Bone marrow aspirate smear — 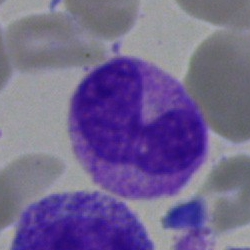
The cell is band neutrophil.